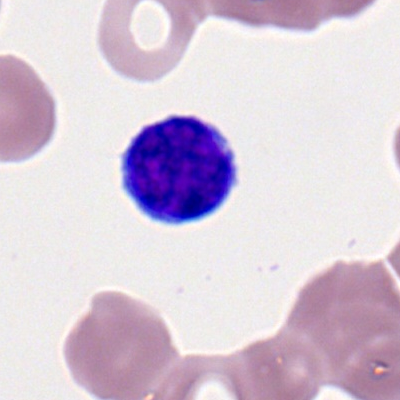 Cell: typical lymphocyte.